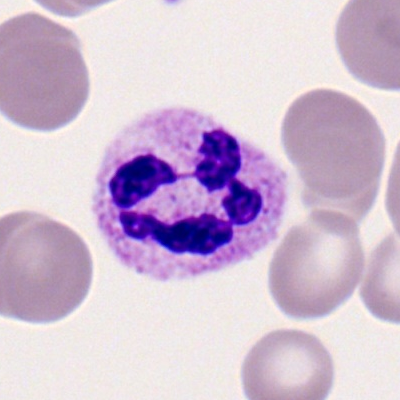

Q: What is shown here?
A: A polymorphonuclear neutrophil.